40× objective, oil immersion. Bone marrow smear:
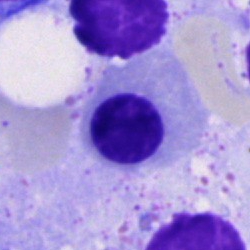 Morphology consistent with a nucleated red blood cell.